Bone marrow smear:
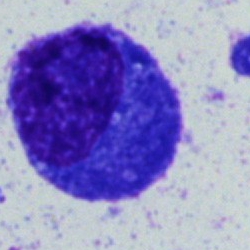

The cell is plasmacyte.